Romanowsky-type stain; single-cell crop; peripheral blood film: 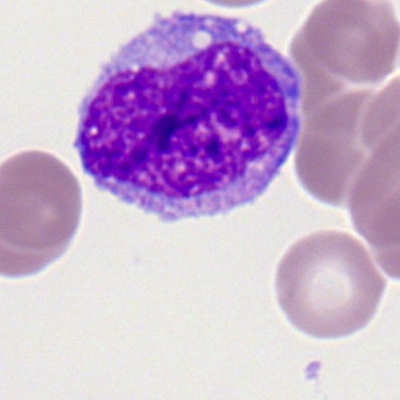
Classification = monocyte.